Bone marrow smear: 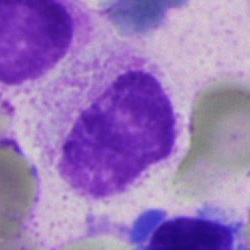
An artefact.